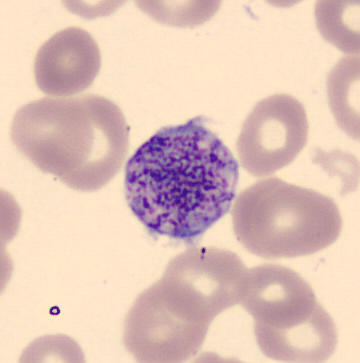
Showing a thrombocyte.

Peripheral blood film. Automated cell imaging (CellaVision DM96).